Cell of interest centered in the field; bone marrow smear: 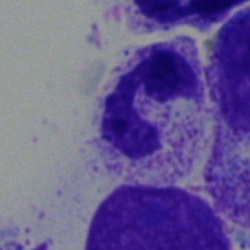

Showing a segmented neutrophil.